Bone marrow smear. 250×250. Brightfield, 40× oil-immersion objective:
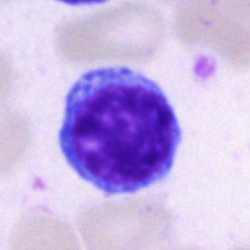 Q: Identify the cell.
A: This is a lymphocyte.